Bone marrow aspirate smear — 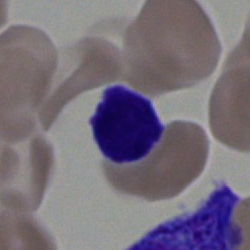Specimen: bone marrow aspirate smear.
Cell type: lymphocyte.